Image size 250×250; bone marrow smear
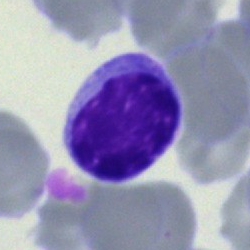A lymphocyte.